Bone marrow smear
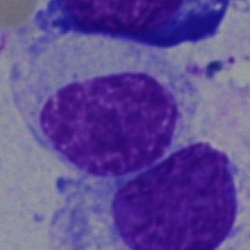

Showing a myelocyte.